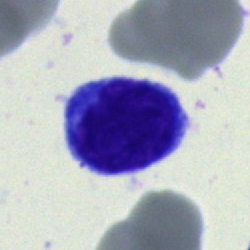Impression — lymphocyte.